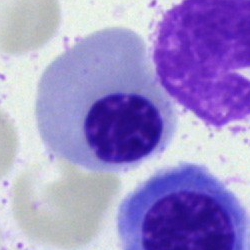
Q: What is the morphological classification of this cell?
A: Normoblast.